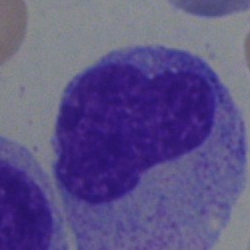
Cell: monocyte.